Bone marrow aspirate smear; May-Grünwald-Giemsa stain.
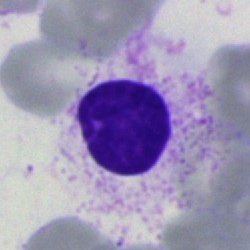 Cell at the center identified as an artefact.